Bone marrow smear · cell of interest centered in the field — 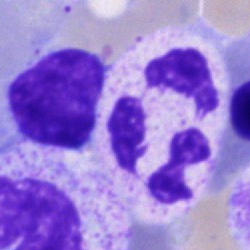 Q: What cell is this?
A: It is a neutrophil (segmented).